Bone marrow aspirate smear:
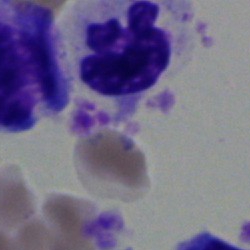Impression — segmented neutrophil.